Bone marrow aspirate smear: 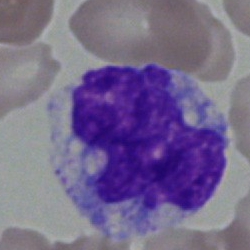

The cell is monocyte.